Bone marrow smear; 250×250: 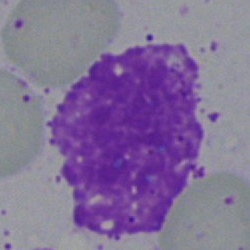
Q: What is shown here?
A: It is an artifact.